Bone marrow smear; 250×250 px:
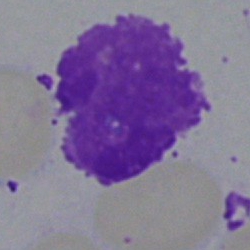
Q: What is shown here?
A: An artifact.